Bone marrow smear — 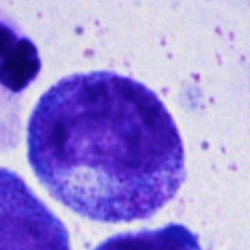

This is a promyelocyte.